Bone marrow aspirate smear
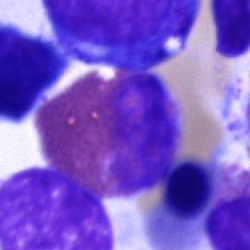

Impression → eosinophil.